Field centered on one cell. 250 by 250 pixels. Bone marrow aspirate smear.
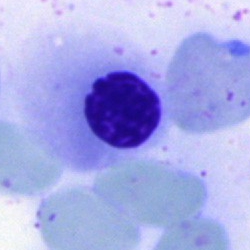

Q: What type of cell is this?
A: This is a nucleated red blood cell.